250 by 250 pixels · 40× objective, oil immersion · bone marrow smear — 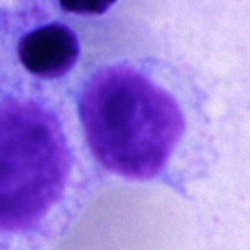

Showing a lymphocyte.